Bone marrow aspirate smear. Single-cell crop.
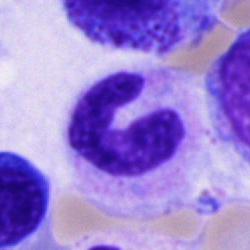

Cell — band neutrophil.